Field centered on one cell. Peripheral blood film: 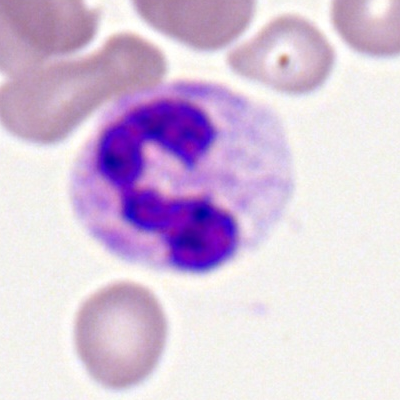Q: What type of cell is this?
A: Neutrophil (segmented).